Bone marrow smear
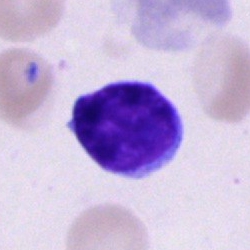 The classification is lymphocyte.